Bone marrow aspirate smear
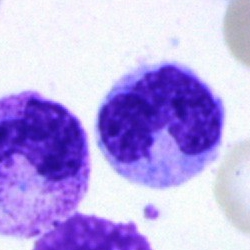
Specimen: bone marrow smear.
Classification: band-form neutrophil.
Lineage: myeloid.